Bone marrow smear — 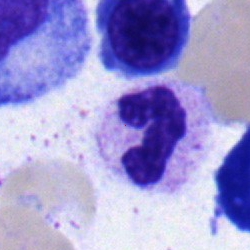

Cell: neutrophil (segmented).